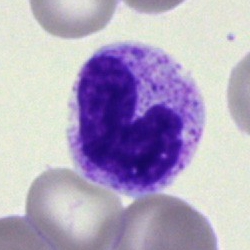

Q: What type of cell is this?
A: This is a band neutrophil.